Bone marrow smear. Single-cell crop
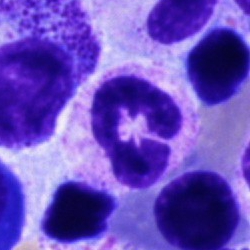 Impression → segmented neutrophil.